Bone marrow aspirate smear; May-Grünwald-Giemsa/Pappenheim stain: 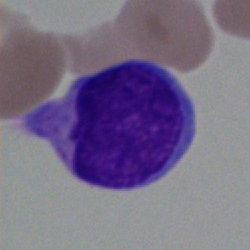

Specimen: bone marrow aspirate smear.
Classification: blast.